Bone marrow aspirate smear: 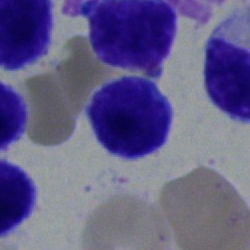 A lymphocyte.